Bone marrow aspirate smear; 250 by 250 pixels; brightfield microscopy, 40× oil immersion.
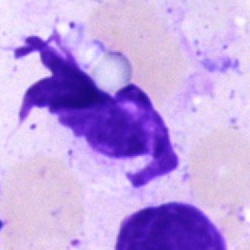
Artifact.